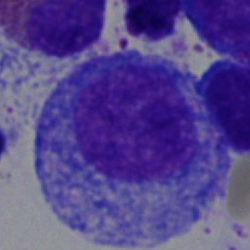

Classification: progranulocyte.